Cropped around one cell. Bone marrow aspirate smear. 250 by 250 pixels
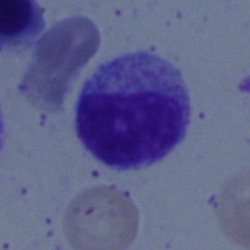 Q: Which cell type is shown here?
A: A myelocyte.